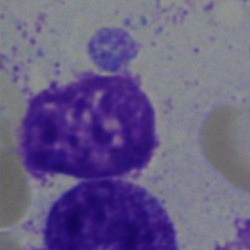Morphology → artifact.